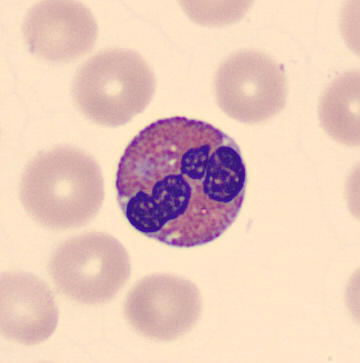 Q: Which cell type is shown here?
A: Eosinophilic granulocyte.